Bone marrow aspirate smear.
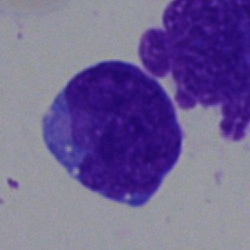
Cell type: blast.